Bone marrow aspirate smear:
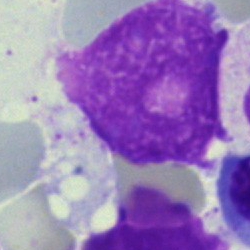 Specimen: bone marrow aspirate smear.
Classification: artifact.